250 by 250 pixels; bone marrow aspirate smear: 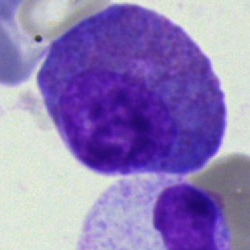

This is an eosinophil.